250×250 px; bone marrow smear: 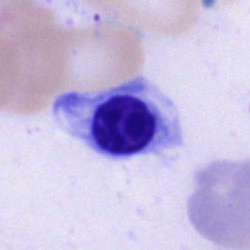 This is an erythroblast.